Bone marrow aspirate smear
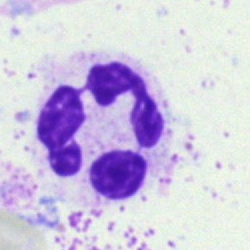

The cell shown is a segmented neutrophil.